Bone marrow aspirate smear: 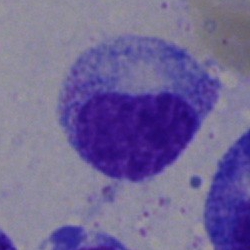

Classification: metamyelocyte.